Bone marrow aspirate smear — 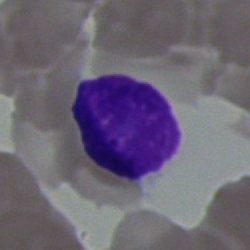 Showing a lymphocyte.